Peripheral blood smear. CellaVision DM96 digital cell image. May Grünwald-Giemsa stain.
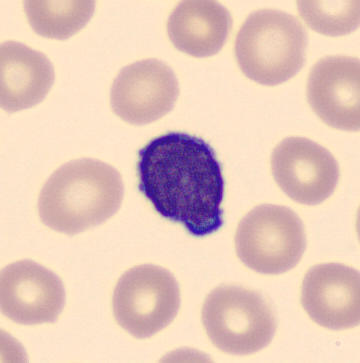 Cell = lymphocyte.